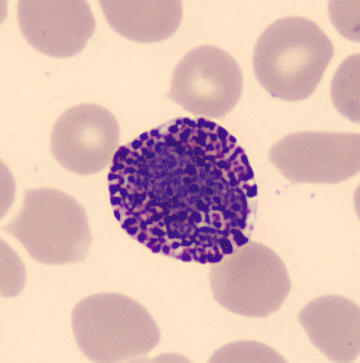

Peripheral blood film. Morphology consistent with a basophilic granulocyte.